Bone marrow smear: 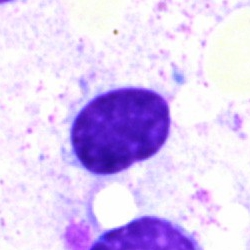Impression — artefact.